Bone marrow aspirate smear · 250 by 250 pixels · field centered on one cell
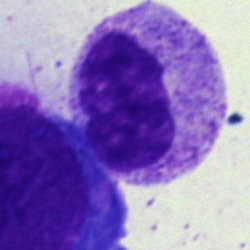Cell type = myelocyte.